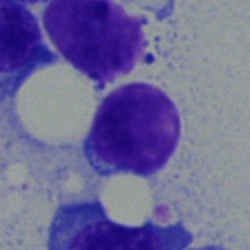
Cell at the center identified as a lymphocyte.